Bone marrow aspirate smear. 40× objective, oil immersion: 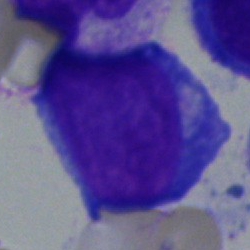 Cell at the center identified as a blast.